Cell of interest centered in the field · 40× oil immersion · bone marrow smear: 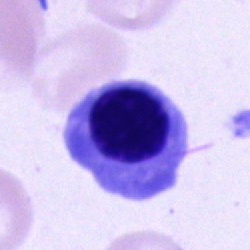Q: What type of cell is this?
A: Nucleated red cell.